Bone marrow aspirate smear
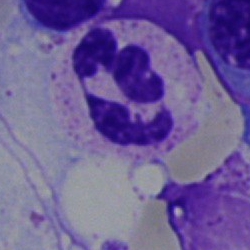Morphology → segmented neutrophil.